Cell of interest centered in the field · peripheral blood smear: 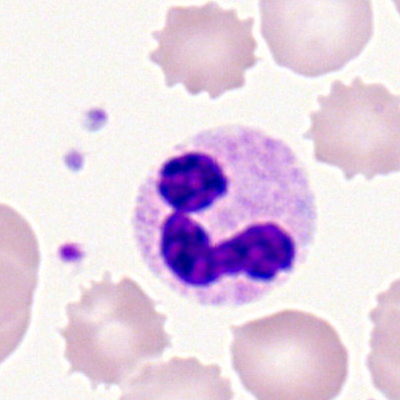Cell type — polymorphonuclear neutrophil.